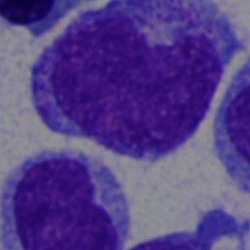 Specimen: bone marrow aspirate smear.
Cell: promyelocyte.